250×250. Field centered on one cell. Bone marrow aspirate smear
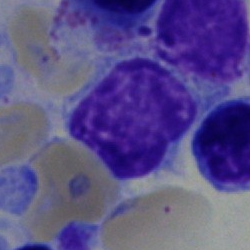Impression — lymphocyte.